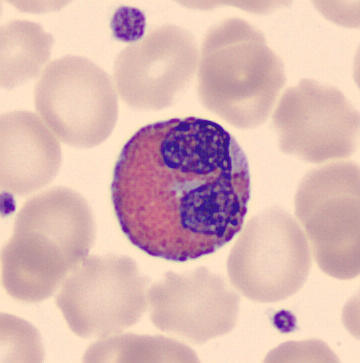 Acquisition: May Grünwald-Giemsa stain; 360×363 px; peripheral blood film.
Morphological class: eosinophilic granulocyte.